Bone marrow smear:
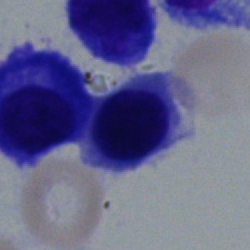

Morphology consistent with a nucleated red blood cell.